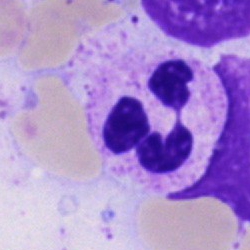 Q: Identify the cell.
A: It is a polymorphonuclear neutrophil.